Bone marrow smear. 40× objective, oil immersion. Field centered on one cell.
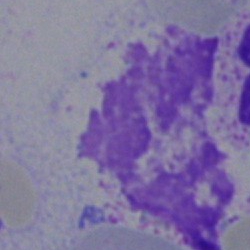 {"cell_type": "artifact"}